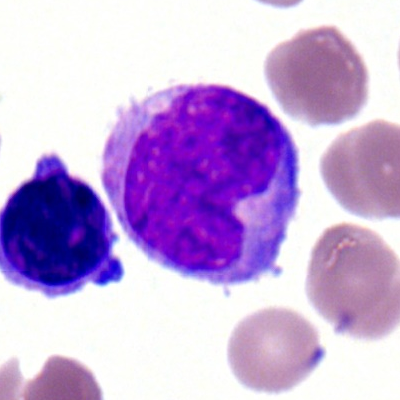The morphological class is monocyte.